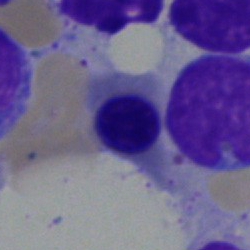
Q: What cell is this?
A: Erythroblast.